Bone marrow aspirate smear — 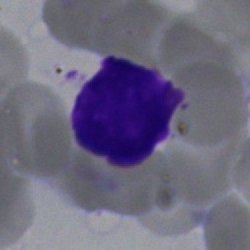

Cell: artifact.